May-Grünwald-Giemsa/Pappenheim stain. 250×250 px. Bone marrow aspirate smear: 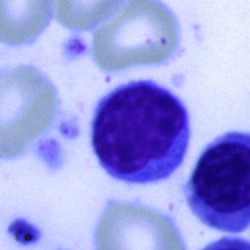 Q: Which cell type is shown here?
A: It is a lymphocyte.